Bone marrow smear.
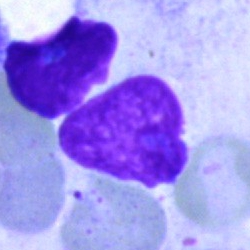

{"cell_type": "artifact"}